Bone marrow aspirate smear. 250 by 250 pixels
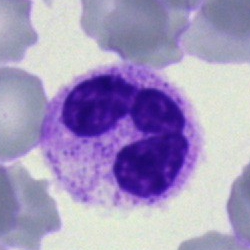 {"cell_type": "segmented neutrophil"}